250 by 250 pixels · MGG-stained · bone marrow aspirate smear: 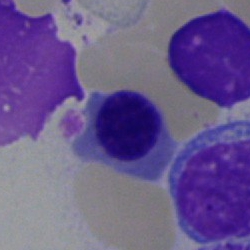Q: What cell is this?
A: This is an erythroblast.